Bone marrow smear; MGG-stained; 40× objective, oil immersion: 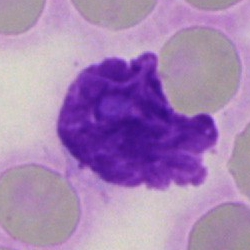
Cell at the center identified as an artefact.